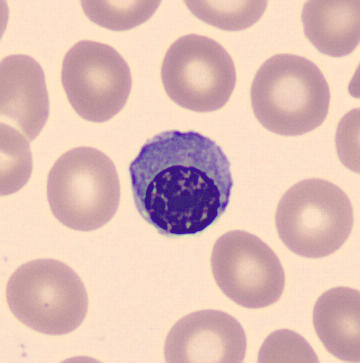Single-cell crop from a peripheral blood smear: nucleated red blood cell.